Bone marrow aspirate smear · 40× objective, oil immersion · MGG-stained: 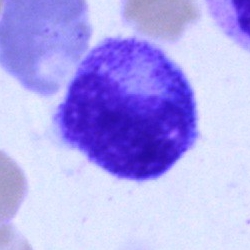

A metamyelocyte.